Single-cell crop; bone marrow smear; brightfield, 40× oil-immersion objective — 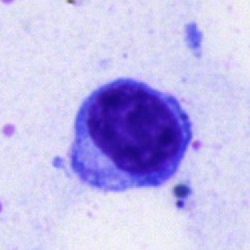

Lymphocyte.